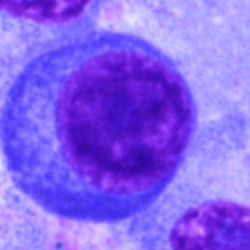

Morphological class = plasmacyte.